Bone marrow aspirate smear. 250 by 250 pixels. Brightfield, 40× oil-immersion objective: 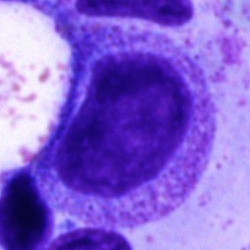

The cell shown is a promyelocyte.